Bone marrow smear · brightfield, 40× oil-immersion objective · 250×250
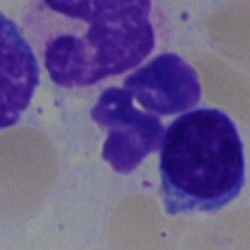
Segmented neutrophil.